CellaVision DM96 · peripheral blood film · single-cell crop:
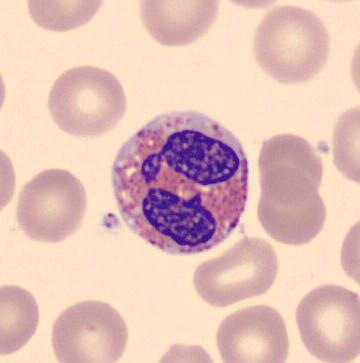{"cell_type": "eosinophil"}